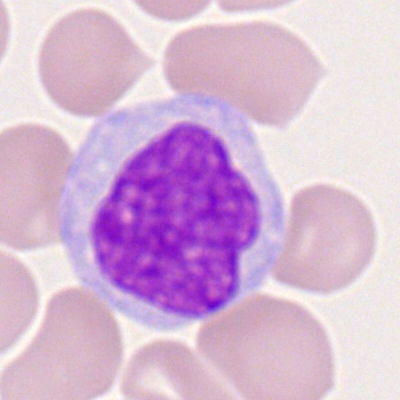 Cell type: monocyte.